Cropped around one cell; bone marrow aspirate smear
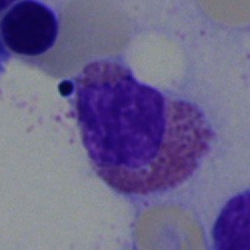 Classification: eosinophilic granulocyte.